Bone marrow aspirate smear: 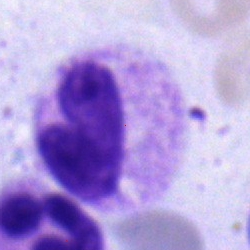Cell type = band-form neutrophil.